MGG-stained; bone marrow smear.
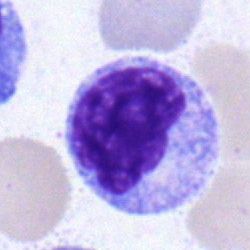Showing a monocyte.